Bone marrow smear
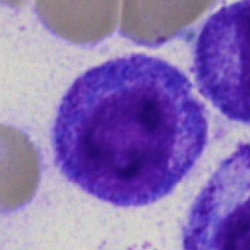
Specimen: bone marrow aspirate smear.
Cell: promyelocyte.